Peripheral blood smear · Romanowsky-type stain:
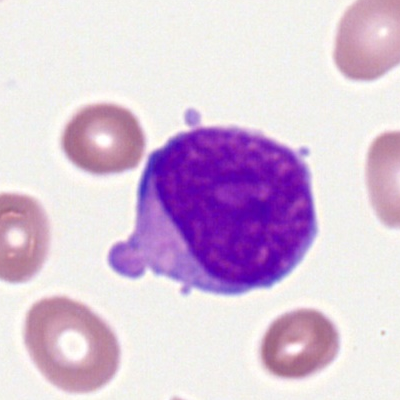 A myeloblast.